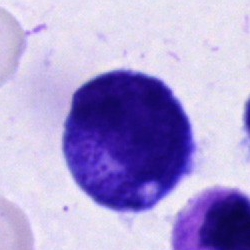
This is a promyelocyte.